Bone marrow aspirate smear:
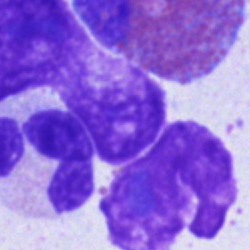

Showing an unidentifiable cell.